Bone marrow aspirate smear · brightfield, 40× oil-immersion objective
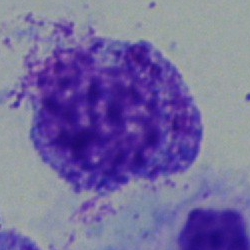
Cell at the center identified as a myelocyte.